Bone marrow smear · brightfield, 40× oil-immersion objective · Pappenheim-stained.
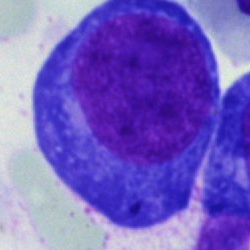

Cell: pronormoblast.